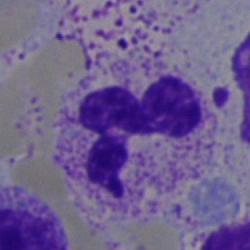Single-cell crop from a bone marrow smear: neutrophil (segmented).